Image size 250×250 · bone marrow smear.
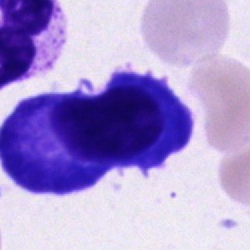
Classification: plasma cell.